Bone marrow smear. MGG-stained — 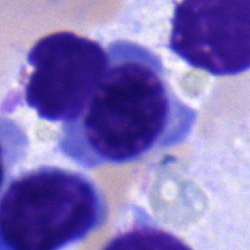
Q: What is the morphological classification of this cell?
A: A nucleated red blood cell.